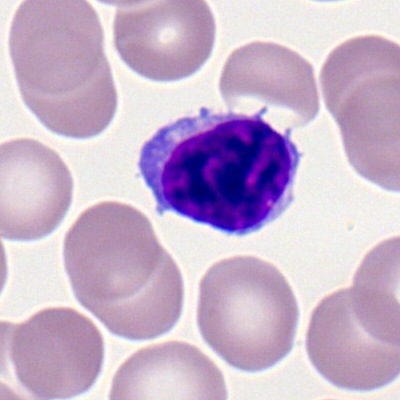Specimen: peripheral blood film.
Morphological class: lymphocyte.